Bone marrow smear. Single-cell crop:
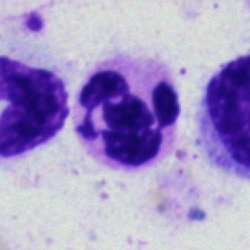
Showing a neutrophil (segmented).